Bone marrow aspirate smear. Single-cell crop:
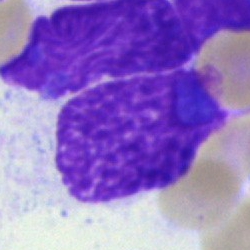

Specimen: bone marrow aspirate smear.
Cell: artefact.